May-Grünwald-Giemsa/Pappenheim stain; bone marrow smear — 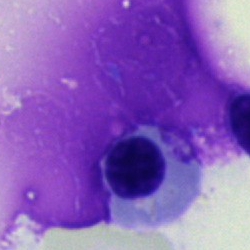 The cell type is nucleated red cell.